Peripheral blood smear
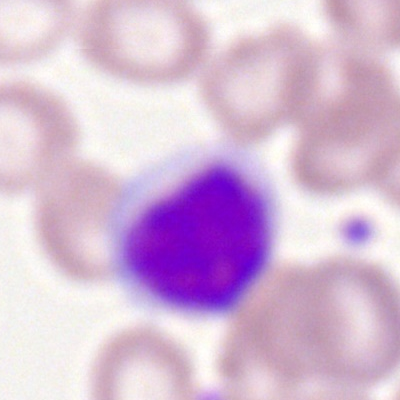
Q: What type of cell is this?
A: It is a lymphocyte.